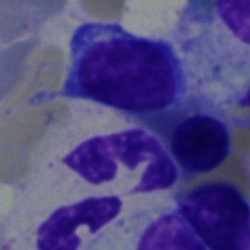 Specimen: bone marrow aspirate smear.
Classification: segmented neutrophil.
Lineage: myeloid.